Bone marrow smear: 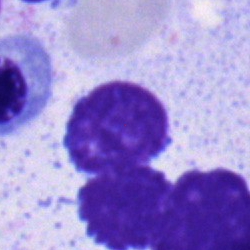
Impression → lymphocyte.